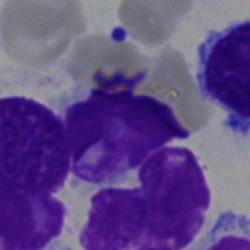 The cell is artefact.